Bone marrow smear: 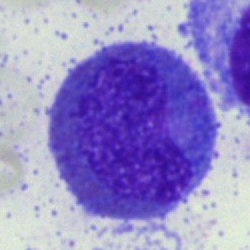 Classification — eosinophilic granulocyte.